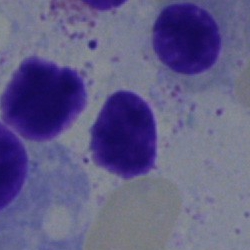

Impression — lymphocyte.